Bone marrow aspirate smear · 40× objective, oil immersion.
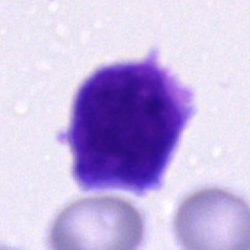 Q: What is shown here?
A: Artifact.